Bone marrow aspirate smear
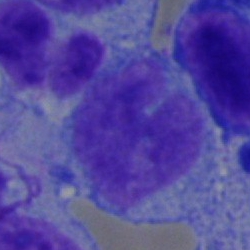 The classification is monocyte.